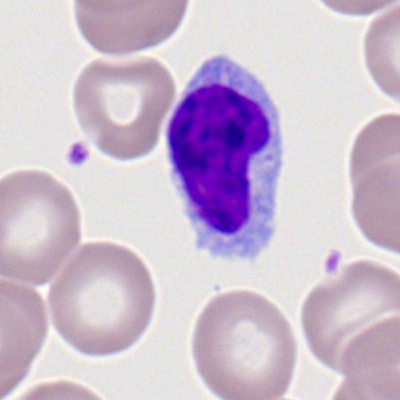

Cell type: typical lymphocyte.